40× objective, oil immersion · bone marrow smear · image size 250×250 — 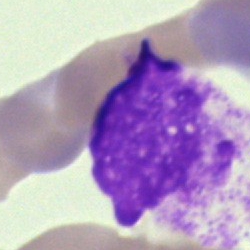

This is an unidentifiable cell.